Bone marrow aspirate smear: 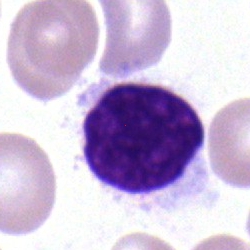

Classification: lymphocyte.